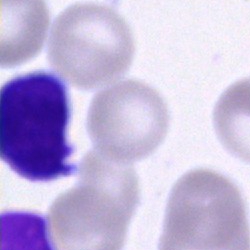 Cell: lymphocyte.